Bone marrow smear:
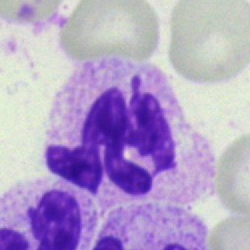The cell type is polymorphonuclear neutrophil.